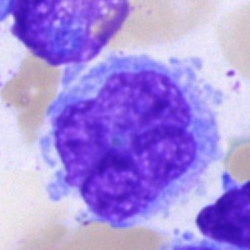

The cell type is monocyte.